Peripheral blood smear
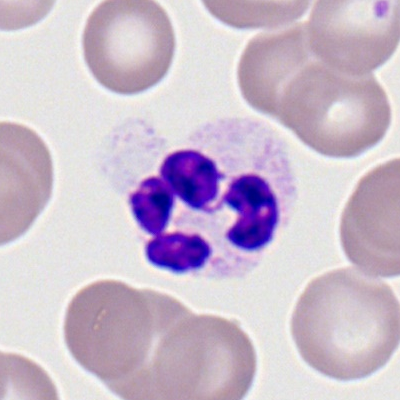

{"cell_type": "segmented neutrophil", "lineage": "myeloid"}